Bone marrow smear; brightfield, 40× oil-immersion objective — 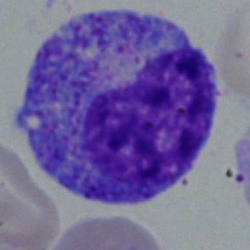 Q: What is shown here?
A: This is a metamyelocyte.